Bone marrow smear:
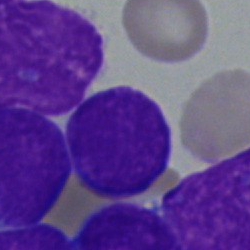

Morphological class = blast.